Bone marrow smear — 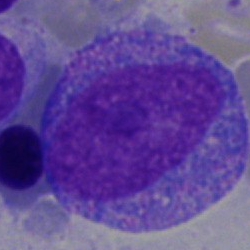 Promyelocyte.